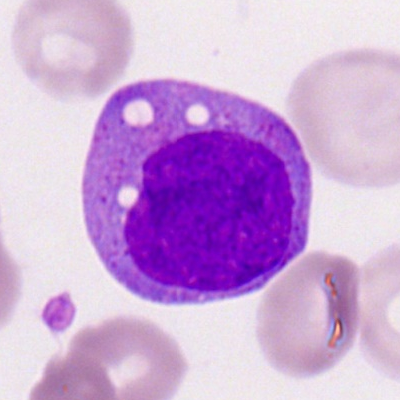 Specimen: peripheral blood film.
Cell: myeloid blast.
Lineage: myeloid.